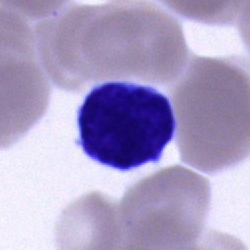Q: Identify the cell.
A: It is a lymphocyte.